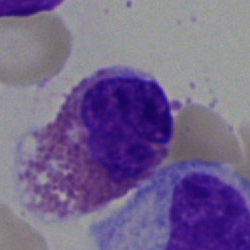 Morphology consistent with an eosinophil.